Bone marrow smear:
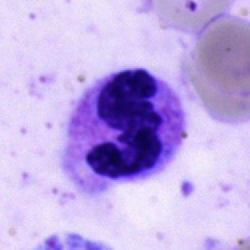Specimen: bone marrow aspirate smear.
Cell: polymorphonuclear neutrophil.